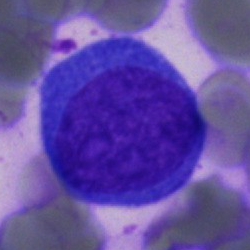
Morphology consistent with a blast cell.